Bone marrow smear.
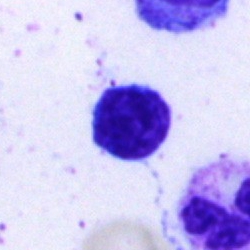 Morphology — lymphocyte.